Field centered on one cell; bone marrow smear; May-Grünwald-Giemsa/Pappenheim stain:
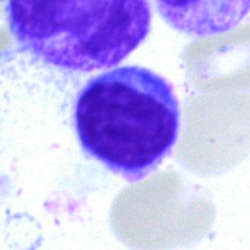

The cell shown is a lymphocyte.